Bone marrow smear
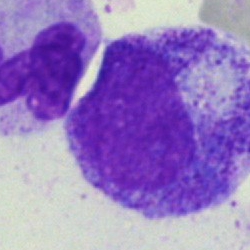The classification is promyelocyte.